Bone marrow aspirate smear
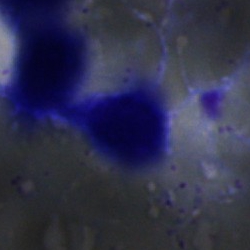 Cell at the center identified as an artifact.